Brightfield microscopy, 40× oil immersion. Bone marrow smear. Cropped around one cell — 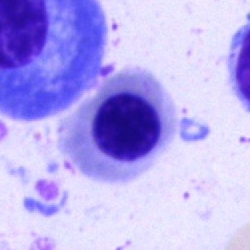The cell shown is a normoblast.